Peripheral blood film.
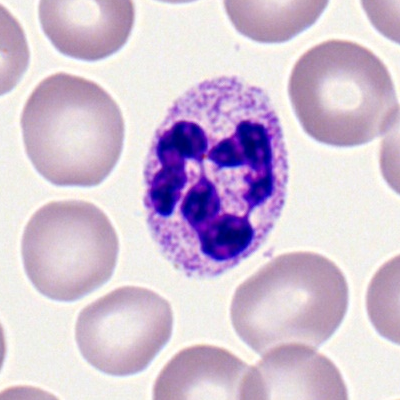Segmented neutrophil.